Cropped around one cell · bone marrow smear · MGG-stained
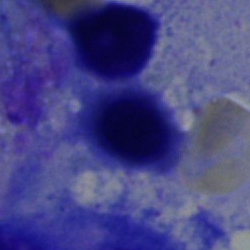
Morphology consistent with an erythroblast.